Bone marrow aspirate smear: 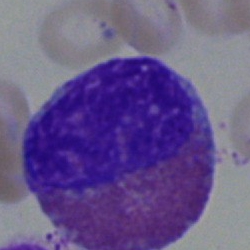{"cell_type": "eosinophil"}